Bone marrow aspirate smear:
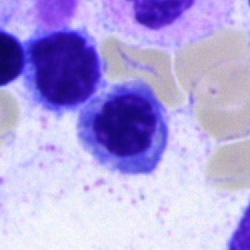

The cell shown is a normoblast.